Bone marrow smear — 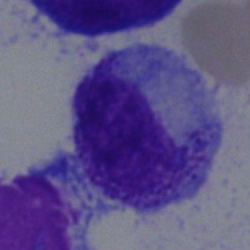 A metamyelocyte.